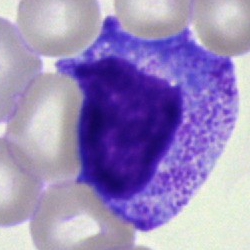 Morphological class: progranulocyte.